Bone marrow smear:
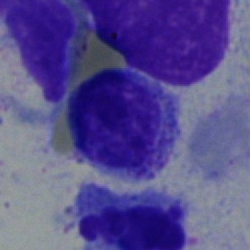
Impression → lymphocyte.